Bone marrow smear; 40× oil immersion; single-cell crop.
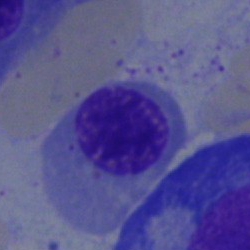Q: Identify the cell.
A: A nucleated red cell.